Bone marrow smear; field centered on one cell
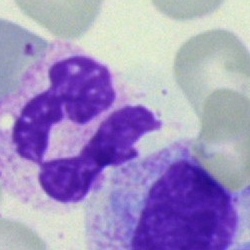A segmented neutrophil.